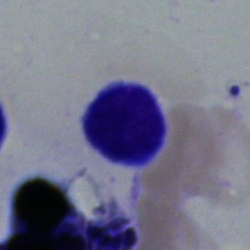Q: What is the morphological classification of this cell?
A: A lymphocyte.